Bone marrow smear. 40× objective, oil immersion. 250×250 px:
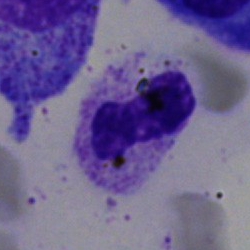 Showing a segmented neutrophil.